Bone marrow aspirate smear — 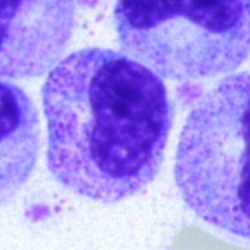
The cell shown is a metamyelocyte.